Bone marrow aspirate smear: 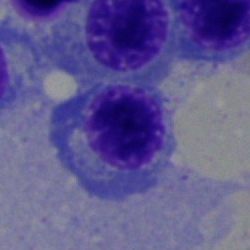
Cell at the center identified as an erythroblast.